Bone marrow aspirate smear; cropped around one cell: 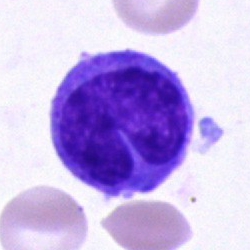
Monocyte.